Bone marrow aspirate smear — 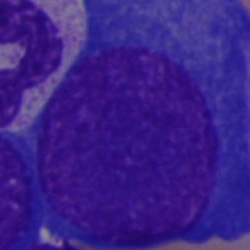
Q: What is shown here?
A: It is an artefact.